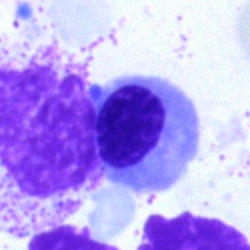

Classification = normoblast.